40× oil immersion. Pappenheim-stained. Bone marrow aspirate smear.
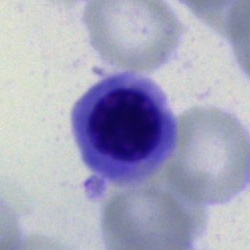

{"cell_type": "normoblast", "lineage": "erythroid"}